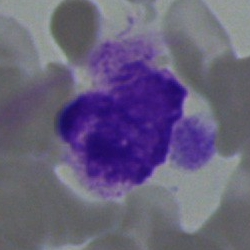Classification — artefact.